Peripheral blood film; image size 400×400:
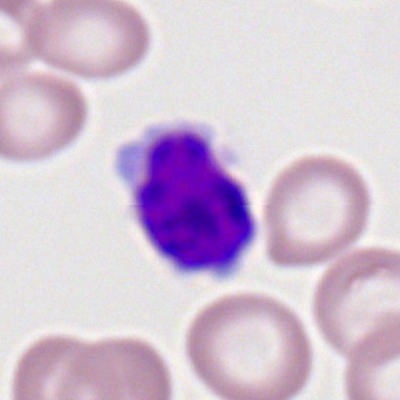 Morphological class — typical lymphocyte.